Bone marrow smear:
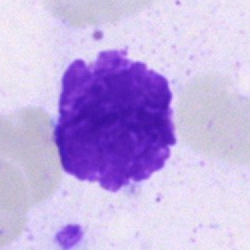

Showing an artefact.